Bone marrow aspirate smear.
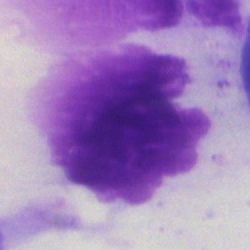
Impression — artifact.